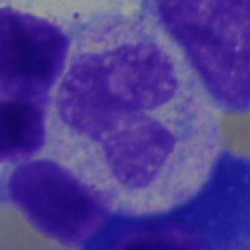
Bone marrow aspirate smear, cell at the center — band-form neutrophil.